Bone marrow aspirate smear:
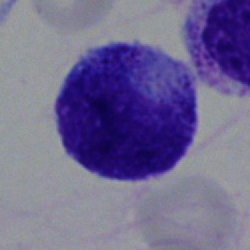 Progranulocyte.